Brightfield, 40× oil-immersion objective. Bone marrow smear — 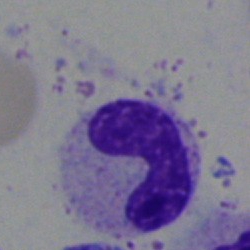The cell shown is a band neutrophil.